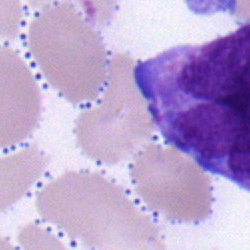Q: Identify the cell.
A: A blast cell.